Bone marrow aspirate smear.
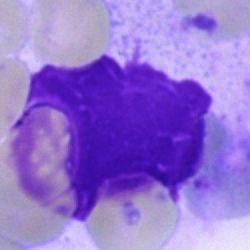An artifact.